Peripheral blood film · Romanowsky stain · image size 400×400:
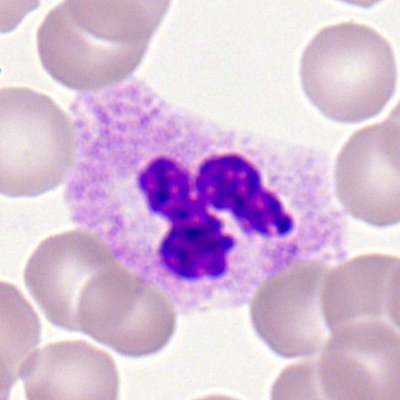
This is a polymorphonuclear neutrophil.